Bone marrow smear — 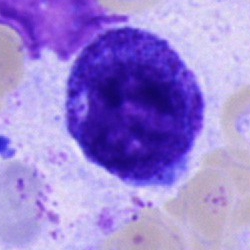 Cell at the center identified as a progranulocyte.